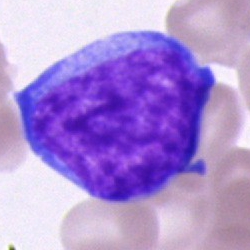

Morphology consistent with a blast.